Bone marrow smear:
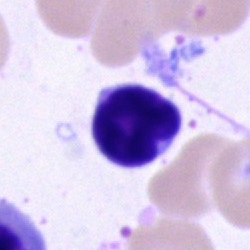 A lymphocyte.